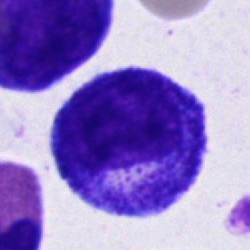

Cell — promyelocyte.